Bone marrow smear
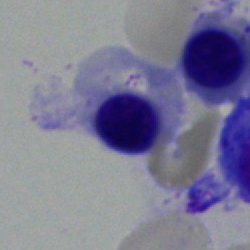 Normoblast.